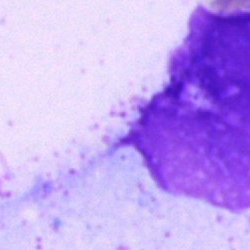The cell shown is an artifact.